40× oil immersion · Pappenheim-stained · bone marrow aspirate smear
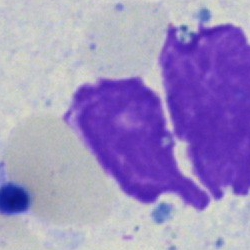

Classification — artifact.